MGG-stained · peripheral blood smear.
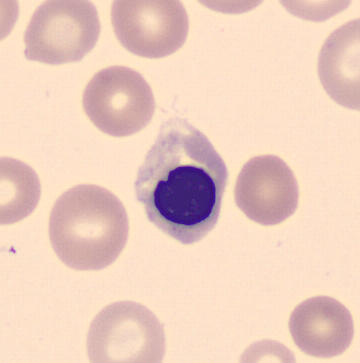
Impression — nucleated red blood cell.